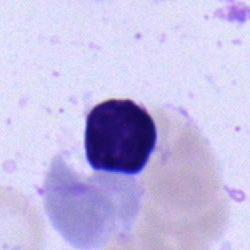

The cell type is lymphocyte.